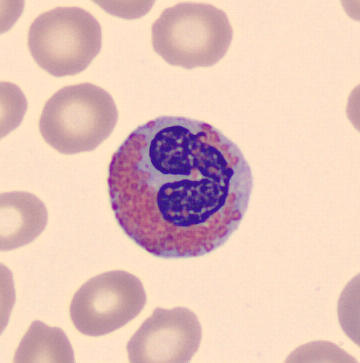 Specimen: peripheral blood film.
Classification: eosinophilic granulocyte.
Lineage: myeloid.